Bone marrow smear: 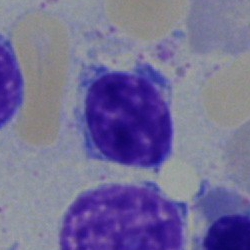

Specimen: bone marrow aspirate smear.
Cell: lymphocyte.